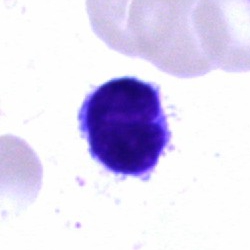 Q: Identify the cell.
A: Lymphocyte.